100× objective, oil immersion. 400×400. Peripheral blood smear.
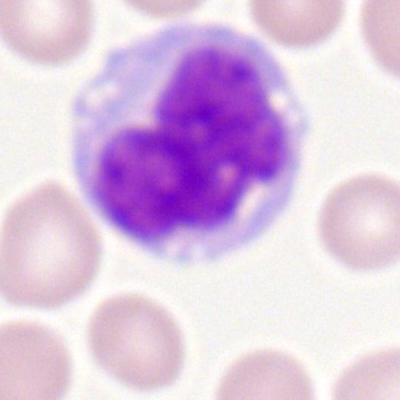 Q: Which cell type is shown here?
A: Monocyte.